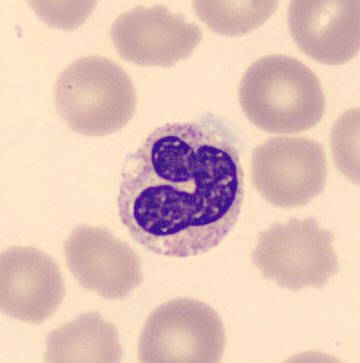Preparation: Peripheral blood smear.

{"cell_type": "neutrophil (band)", "lineage": "myeloid"}